Brightfield microscopy, 40× oil immersion. Bone marrow smear:
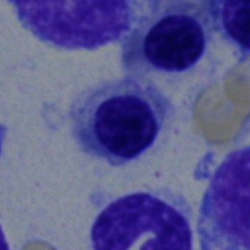Cell type — nucleated red blood cell.